Bone marrow aspirate smear; 40× oil immersion: 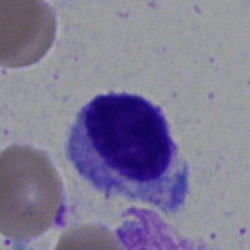
A lymphocyte.